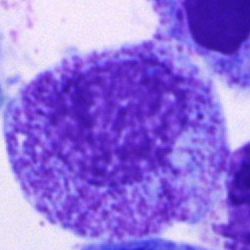

Q: What type of cell is this?
A: It is a promyelocyte.